Bone marrow aspirate smear
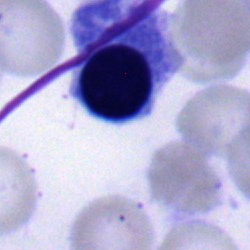This is a nucleated red cell.